100× objective, oil immersion · peripheral blood smear:
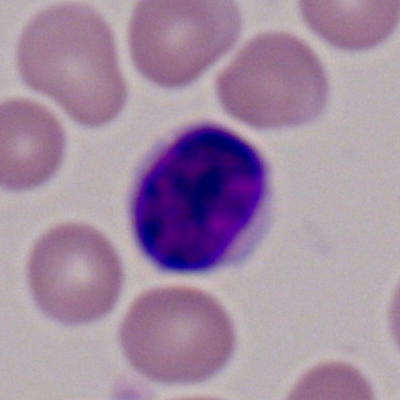 Q: What is shown here?
A: It is a typical lymphocyte.